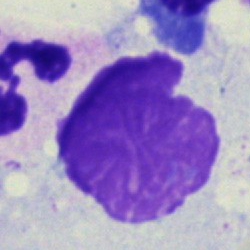
Q: What is shown here?
A: It is an artifact.